Bone marrow aspirate smear: 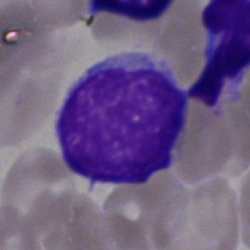 {"cell_type": "lymphocyte"}